Brightfield microscopy, 40× oil immersion. Bone marrow smear. 250×250
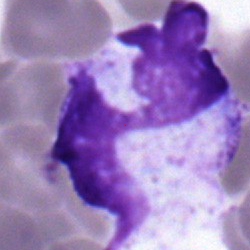 The cell is segmented neutrophil.